Bone marrow aspirate smear:
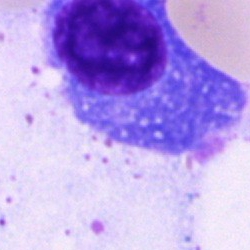

Q: What is the morphological classification of this cell?
A: This is a plasmacyte.